MGG-stained · 40× objective, oil immersion · bone marrow aspirate smear:
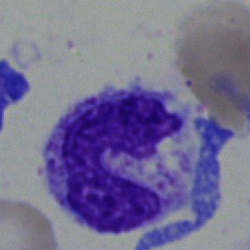
{"cell_type": "monocyte", "lineage": "myeloid"}